Bone marrow smear.
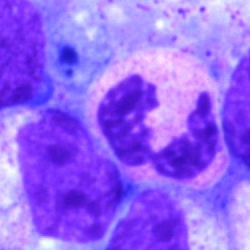Morphological class: polymorphonuclear neutrophil.